Bone marrow aspirate smear: 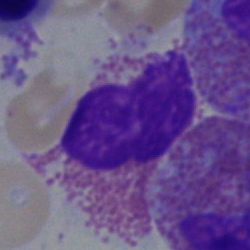Morphology consistent with an eosinophilic granulocyte.